Bone marrow smear.
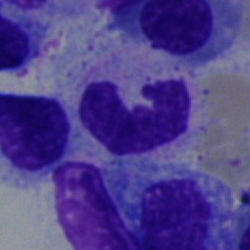Showing a segmented neutrophil.